Bone marrow smear: 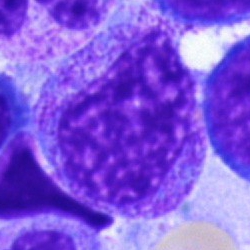A progranulocyte.